Bone marrow aspirate smear.
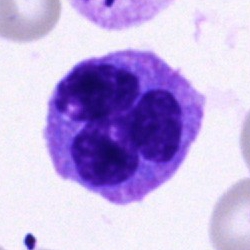

Q: What type of cell is this?
A: This is a monocyte.